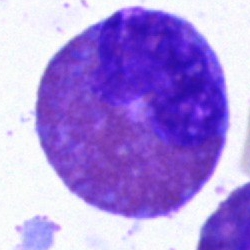
Classification: eosinophilic granulocyte.